Cell of interest centered in the field; bone marrow aspirate smear — 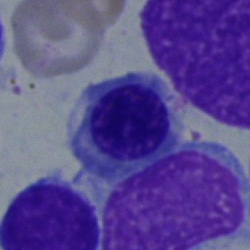

The cell shown is a normoblast.